May-Grünwald-Giemsa/Pappenheim stain; bone marrow smear: 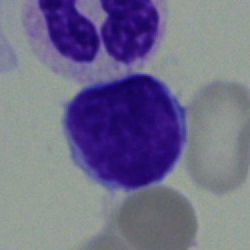 Cell: lymphocyte.